May-Grünwald-Giemsa/Pappenheim stain; 40× objective, oil immersion; bone marrow aspirate smear
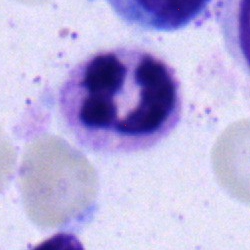

Showing a neutrophil (segmented).